Bone marrow smear: 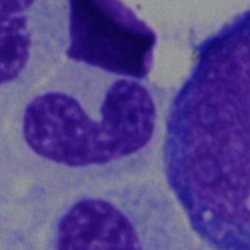
Q: What type of cell is this?
A: A band-form neutrophil.